Peripheral blood smear — 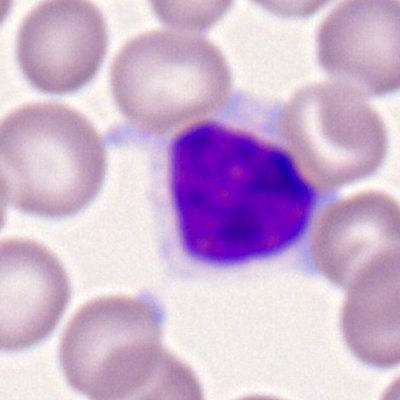

Classification: lymphocyte.